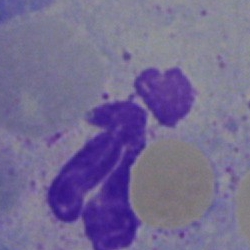
This is an artifact.